Bone marrow aspirate smear — 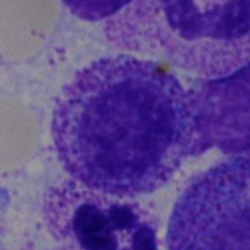

Cell: myelocyte.